400 by 400 pixels; peripheral blood film; Romanowsky stain.
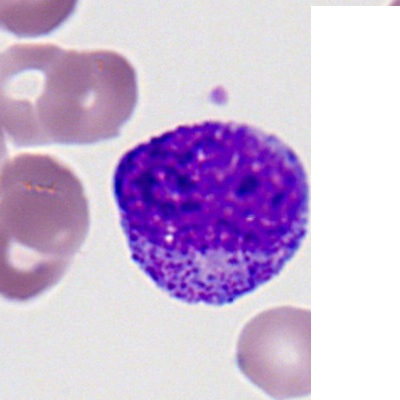
Q: Identify the cell.
A: It is a myelocyte.